Bone marrow aspirate smear:
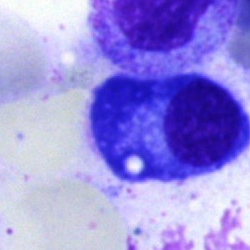

Morphology → plasma cell.